Bone marrow aspirate smear — 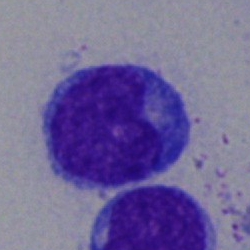

{"cell_type": "promyelocyte"}